Automated cell imaging (CellaVision DM96) · peripheral blood smear · cropped around one cell.
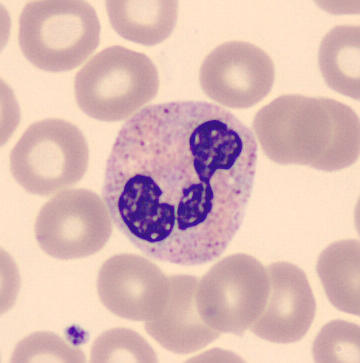 {"cell_type": "segmented neutrophil"}